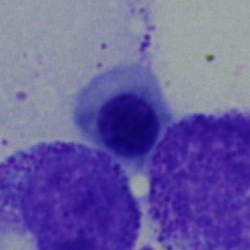 The morphological class is nucleated red cell.